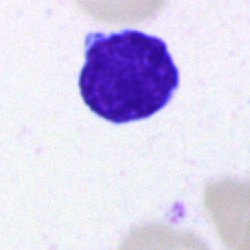

Lymphocyte.